Bone marrow smear:
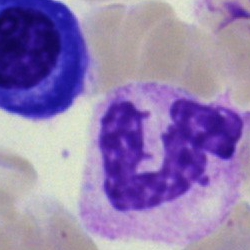

The cell shown is a neutrophil (segmented).